Bone marrow aspirate smear:
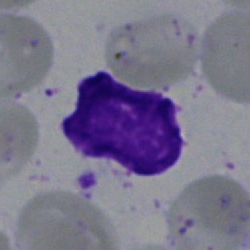
An artifact.